Bone marrow smear. 250 by 250 pixels. Cropped around one cell
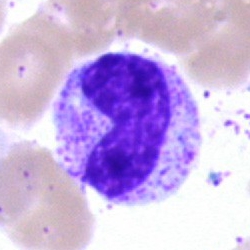Specimen: bone marrow aspirate smear.
Morphological class: neutrophil (band).
Lineage: myeloid.